Bone marrow smear · brightfield microscopy, 40× oil immersion: 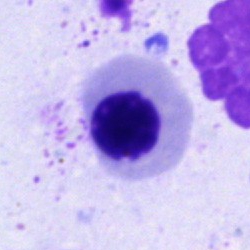 Morphology consistent with a normoblast.